Bone marrow aspirate smear — 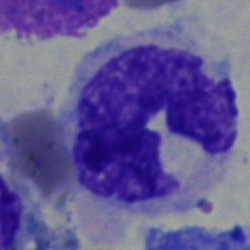 Q: What cell is this?
A: It is a monocyte.